Peripheral blood smear: 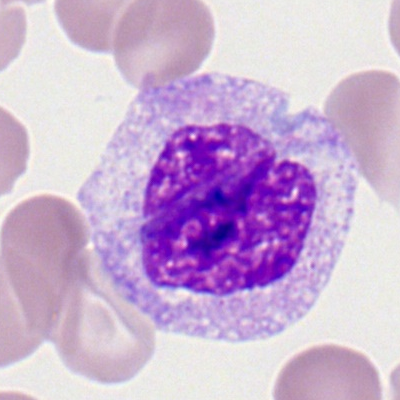Showing a monocyte.